Peripheral blood film; cell of interest centered in the field:
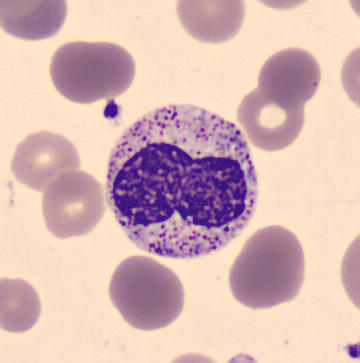
Impression — metamyelocyte.